Cropped around one cell · bone marrow aspirate smear · 250 by 250 pixels — 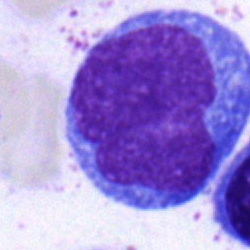
The cell shown is a blast.